Bone marrow aspirate smear · MGG-stained · brightfield microscopy, 40× oil immersion
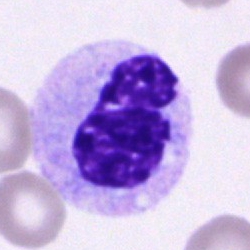Q: What is the morphological classification of this cell?
A: This is a polymorphonuclear neutrophil.